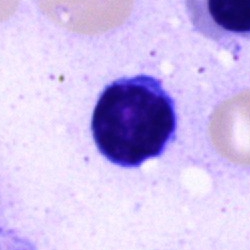
Cell = lymphocyte.